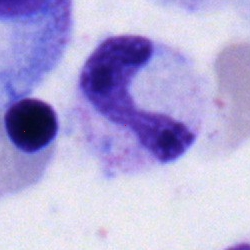Q: What is the morphological classification of this cell?
A: Band-form neutrophil.